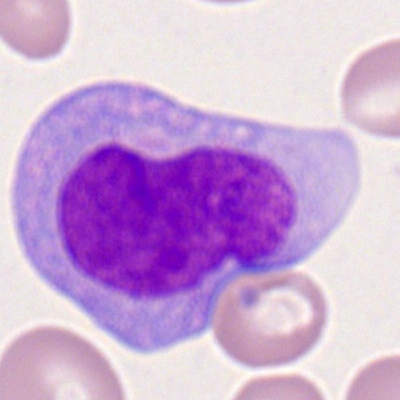

Specimen: peripheral blood film.
Cell: monoblast.
Lineage: myeloid.